Bone marrow aspirate smear
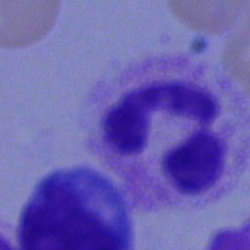
Cell at the center identified as a segmented neutrophil.